Bone marrow aspirate smear — 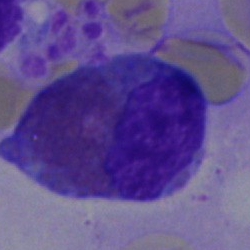Cell = eosinophil.